Bone marrow smear: 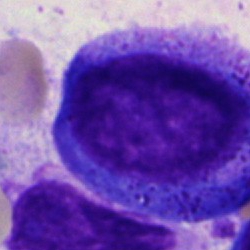Q: What is shown here?
A: Promyelocyte.